Peripheral blood smear; 400×400 px; cell of interest centered in the field
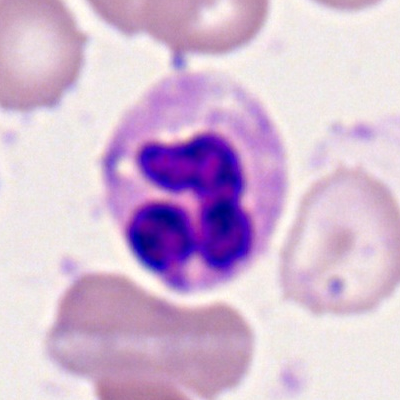Morphology → polymorphonuclear neutrophil.